Field centered on one cell; 250×250; bone marrow smear — 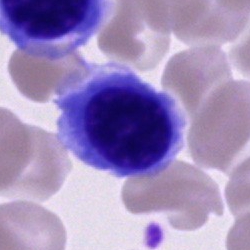Cell = erythroblast.